Bone marrow aspirate smear; 250×250 — 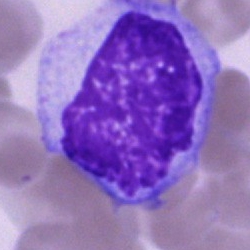
This is an unidentifiable cell.